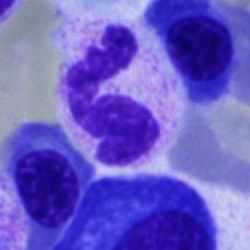
Cell type = polymorphonuclear neutrophil.